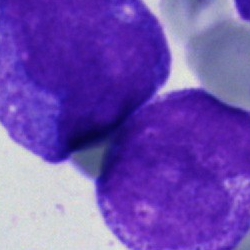The cell is blast.